Bone marrow smear — 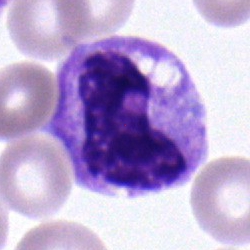Q: What cell is this?
A: A neutrophil (band).